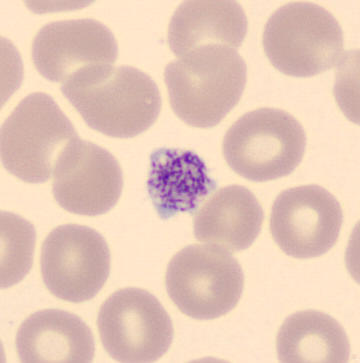
Classification: platelet (thrombocyte).